Bone marrow smear · brightfield, 40× oil-immersion objective:
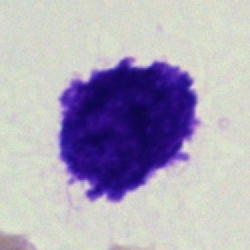 The classification is blast.